Bone marrow smear — 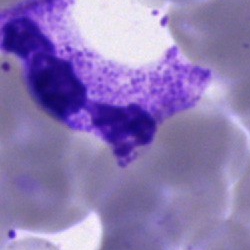

Cell type = artefact.